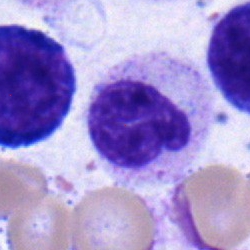

This is a polymorphonuclear neutrophil.